Brightfield microscopy, 40× oil immersion · May-Grünwald-Giemsa stain · bone marrow smear
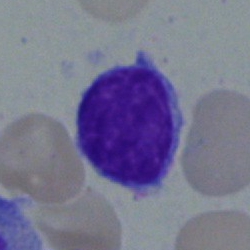
Cell at the center identified as a lymphocyte.